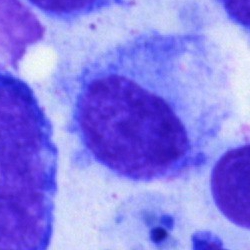 Q: What type of cell is this?
A: This is a hairy cell.